Bone marrow smear — 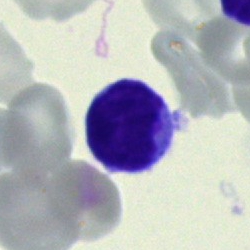Specimen: bone marrow aspirate smear.
Classification: lymphocyte.